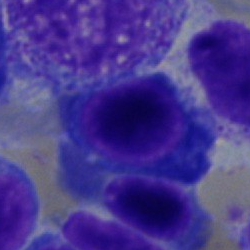

Cell type: normoblast.